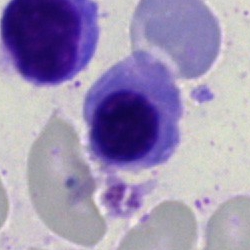
{"cell_type": "normoblast", "lineage": "erythroid"}